Bone marrow aspirate smear · May-Grünwald-Giemsa stain
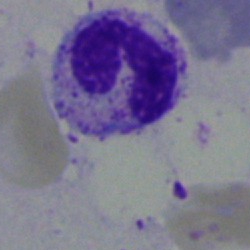Segmented neutrophil.